Bone marrow smear: 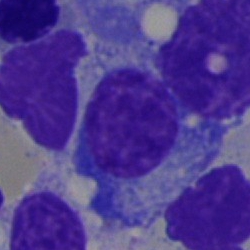
Q: Identify the cell.
A: This is a plasma cell.